Image size 360×363. Peripheral blood smear — 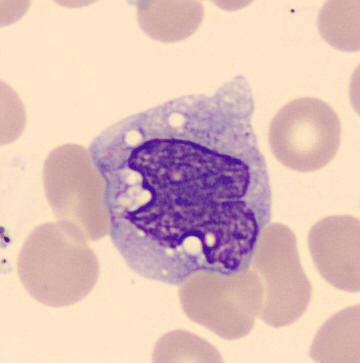 Morphology — monocyte.